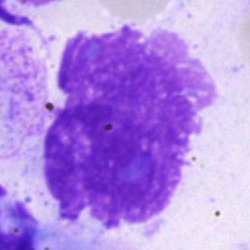
The cell shown is an artifact.